Bone marrow aspirate smear. May-Grünwald-Giemsa/Pappenheim stain — 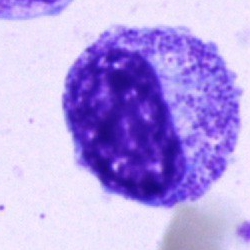

Impression → progranulocyte.